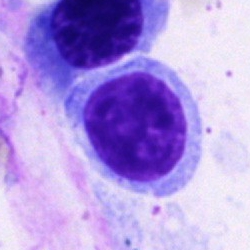

The morphological class is lymphocyte.